Bone marrow smear:
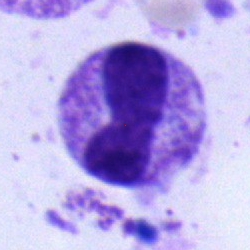

The morphological class is neutrophil (band).